Bone marrow aspirate smear
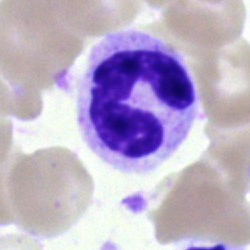
A band neutrophil.